Bone marrow aspirate smear:
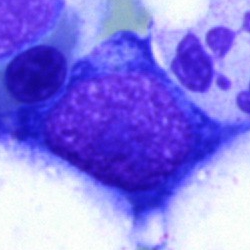 Specimen: bone marrow smear.
Classification: nucleated red blood cell.